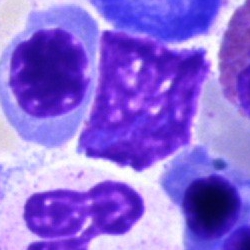

Q: What is shown here?
A: Artifact.